Bone marrow smear. Cropped around one cell.
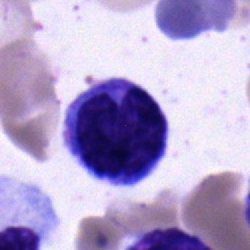

Morphology consistent with a monocyte.